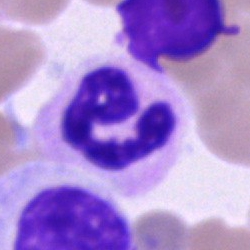

Cell — polymorphonuclear neutrophil.